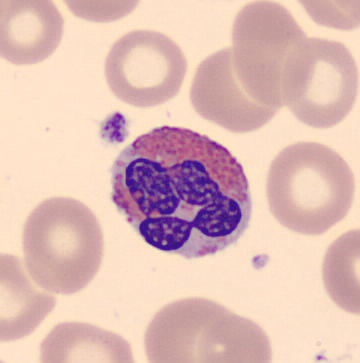 Image: Peripheral blood film.

This is an eosinophilic granulocyte.